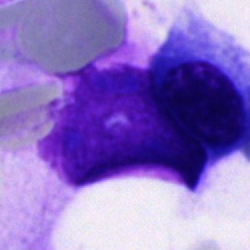
Morphology → artifact.